Bone marrow smear: 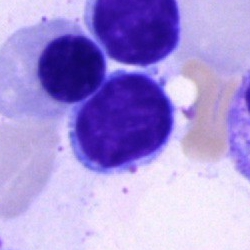Showing a lymphocyte.